Bone marrow aspirate smear.
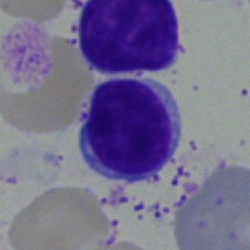Q: Which cell type is shown here?
A: This is a lymphocyte.